Bone marrow aspirate smear: 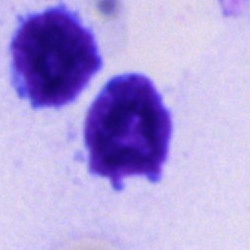

The cell shown is a lymphocyte.